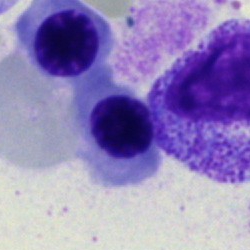
Specimen: bone marrow aspirate smear.
Morphological class: erythroblast.
Lineage: erythroid.